Bone marrow smear
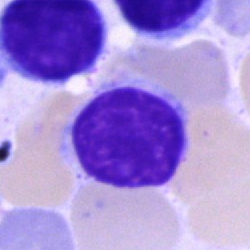 Specimen: bone marrow aspirate smear.
Cell: lymphocyte.